250 by 250 pixels · bone marrow aspirate smear.
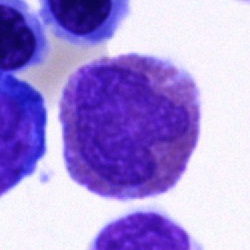
The cell shown is an eosinophilic granulocyte.